Bone marrow aspirate smear — 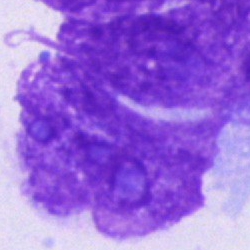 The morphological class is artefact.